Bone marrow smear; field centered on one cell; MGG-stained
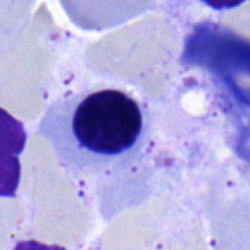

Q: What is the morphological classification of this cell?
A: This is a nucleated red cell.